Brightfield, 40× oil-immersion objective · bone marrow smear — 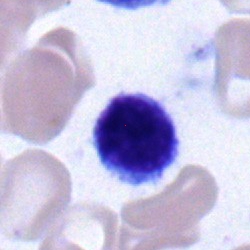 The cell type is lymphocyte.